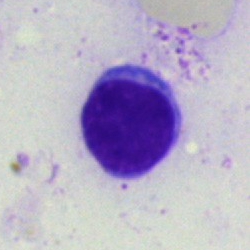Q: Which cell type is shown here?
A: It is a lymphocyte.